Bone marrow aspirate smear: 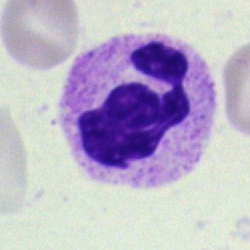Specimen: bone marrow aspirate smear.
Classification: polymorphonuclear neutrophil.
Lineage: myeloid.